Bone marrow smear · May-Grünwald-Giemsa/Pappenheim stain · brightfield microscopy, 40× oil immersion
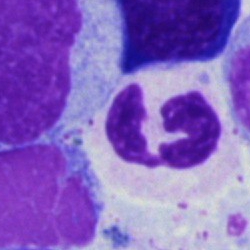Cell at the center identified as a polymorphonuclear neutrophil.